Cropped around one cell; bone marrow aspirate smear; May-Grünwald-Giemsa/Pappenheim stain:
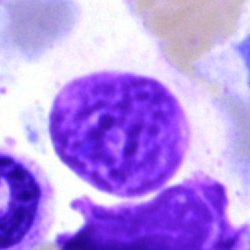An artifact.